Bone marrow smear; cropped around one cell: 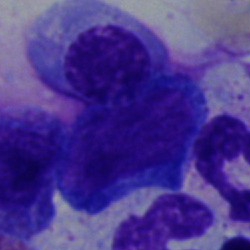Nucleated red cell.